Peripheral blood film
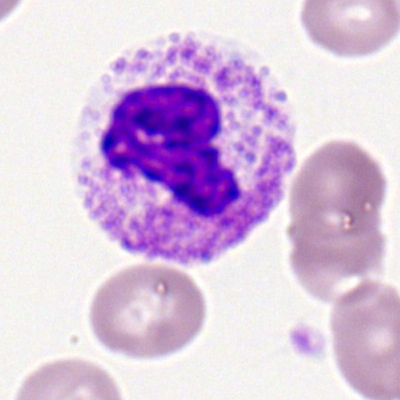

Q: Identify the cell.
A: It is a neutrophil (segmented).